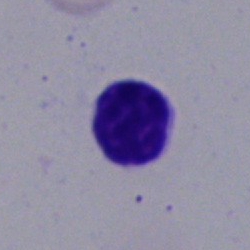

Specimen: bone marrow aspirate smear.
Morphological class: lymphocyte.
Lineage: lymphoid.